Bone marrow aspirate smear:
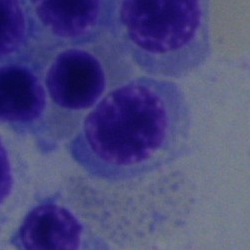
Cell type: nucleated red blood cell.